250×250 px · bone marrow aspirate smear
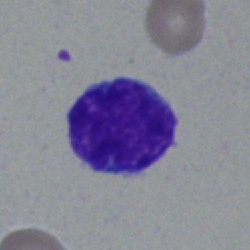 Morphology consistent with a lymphocyte.